Single-cell crop. Bone marrow aspirate smear:
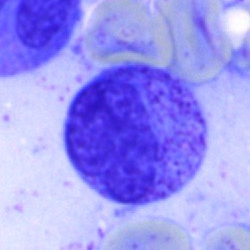 A metamyelocyte.